Image size 250×250 · bone marrow aspirate smear
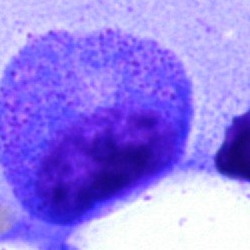Q: What is shown here?
A: This is a promyelocyte.